Bone marrow smear — 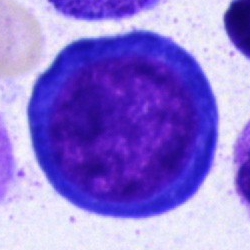

Morphology → proerythroblast.